Bone marrow smear — 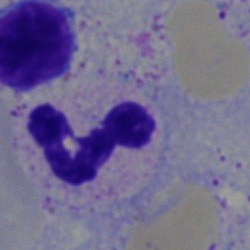
Cell at the center identified as a polymorphonuclear neutrophil.